Single-cell crop. Brightfield, 40× oil-immersion objective. Bone marrow aspirate smear: 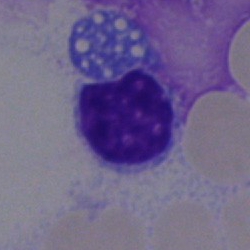
Cell type = lymphocyte.